Bone marrow aspirate smear
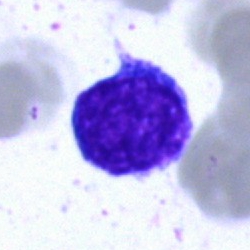 Classification — lymphocyte.